Bone marrow aspirate smear
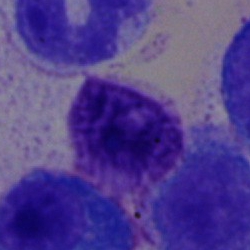The cell shown is a basophil.